Bone marrow smear:
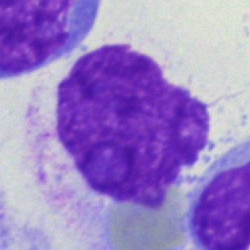
Artifact.